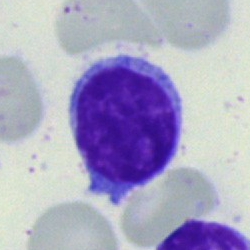
Impression — lymphocyte.